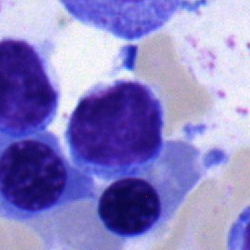 Cell at the center identified as a lymphocyte.